Bone marrow aspirate smear; field centered on one cell; brightfield, 40× oil-immersion objective.
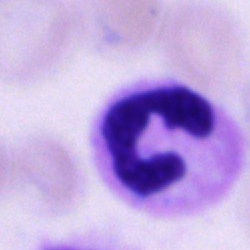 Q: What is shown here?
A: Neutrophil (segmented).